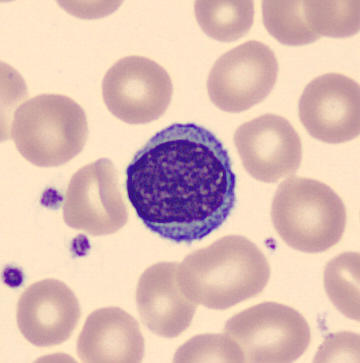 Q: Which cell type is shown here?
A: A lymphocyte.

Image: Peripheral blood film.